Field centered on one cell · bone marrow smear.
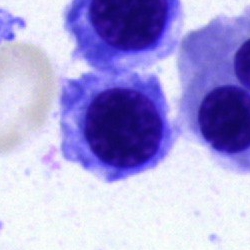
Showing a nucleated red blood cell.